Bone marrow aspirate smear. Cell of interest centered in the field — 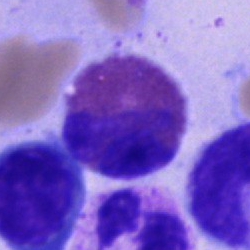Specimen: bone marrow smear.
Cell type: eosinophilic granulocyte.